May-Grünwald-Giemsa/Pappenheim stain; bone marrow smear; 40× oil immersion — 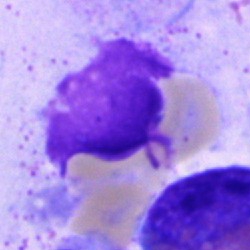
Cell type: artifact.